Peripheral blood smear: 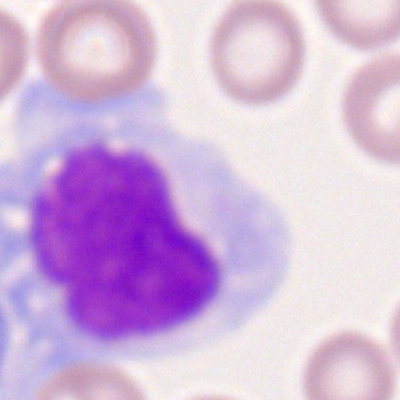
The cell shown is a monocyte.